Bone marrow aspirate smear — 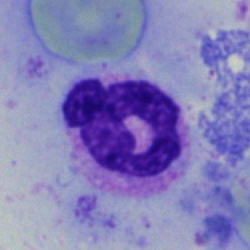 The cell shown is a neutrophil (segmented).